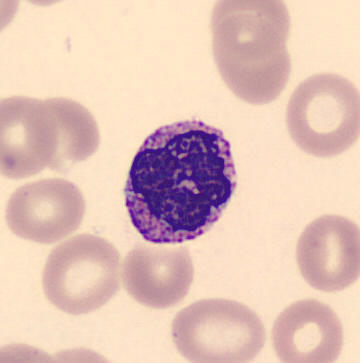Acquisition: Peripheral blood smear.
Q: What is the morphological classification of this cell?
A: A basophilic granulocyte.